May-Grünwald-Giemsa/Pappenheim stain. Bone marrow smear.
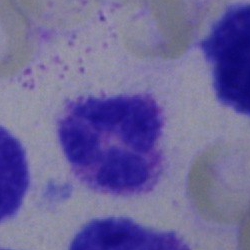The cell type is polymorphonuclear neutrophil.